Peripheral blood smear: 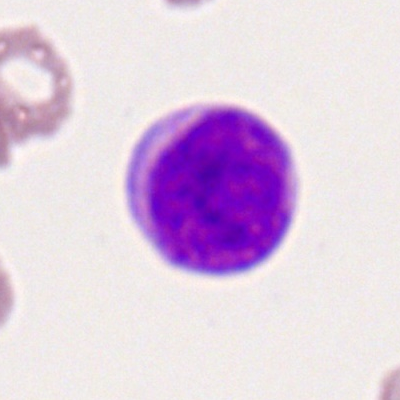A lymphocyte.